Bone marrow smear; brightfield, 40× oil-immersion objective; cell of interest centered in the field.
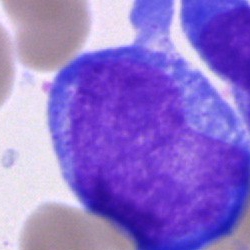Morphology — blast.